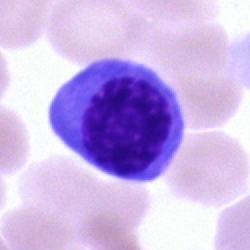 Bone marrow aspirate smear, cell at the center — nucleated red blood cell.